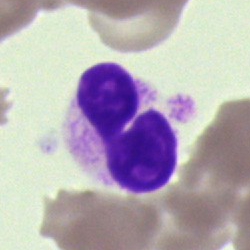Specimen: bone marrow aspirate smear.
Classification: neutrophil (segmented).
Lineage: myeloid.